Bone marrow aspirate smear
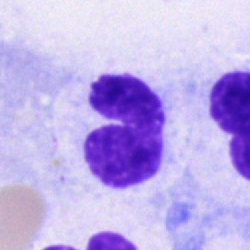
Cell type = band-form neutrophil.